May-Grünwald-Giemsa/Pappenheim stain · bone marrow smear — 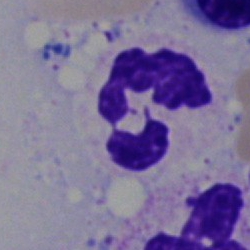The cell shown is a segmented neutrophil.